Bone marrow smear:
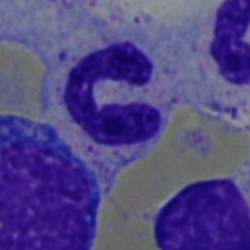
This is a neutrophil (band).